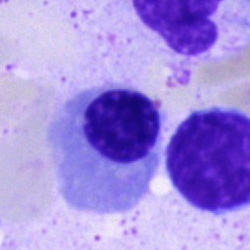The cell type is erythroblast.